Bone marrow aspirate smear
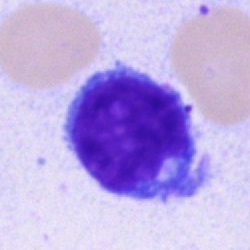
Morphology — lymphocyte.